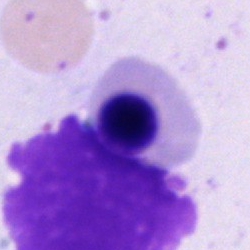 Cell at the center identified as a normoblast.